May-Grünwald-Giemsa stain · bone marrow aspirate smear · brightfield, 40× oil-immersion objective.
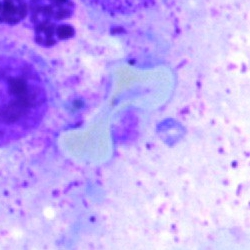
This is an artefact.